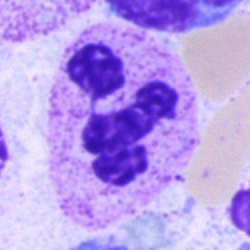 Q: What cell is this?
A: It is a segmented neutrophil.